Bone marrow aspirate smear.
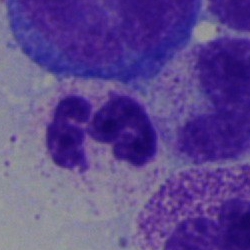Specimen: bone marrow smear.
Morphological class: neutrophil (segmented).
Lineage: myeloid.